40× objective, oil immersion. Bone marrow smear. Pappenheim-stained
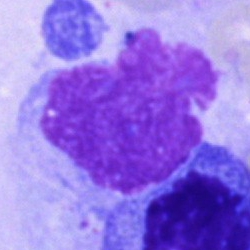

Cell — artefact.